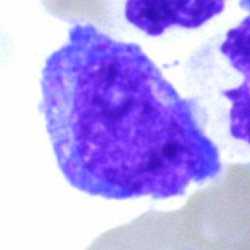

Q: What is the morphological classification of this cell?
A: It is a progranulocyte.